Bone marrow aspirate smear
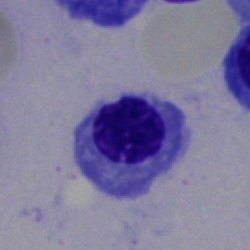
Morphological class = erythroblast.